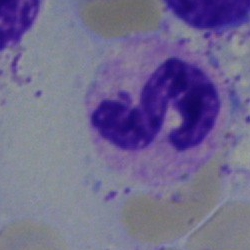
Cell at the center identified as a neutrophil (segmented).